Bone marrow aspirate smear — 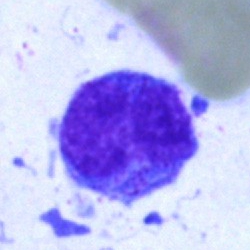

The cell shown is a blast.